Bone marrow aspirate smear
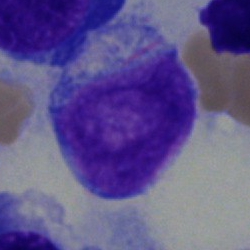 A blast.